Bone marrow aspirate smear
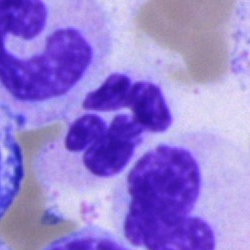
Morphology → neutrophil (segmented).